Bone marrow aspirate smear.
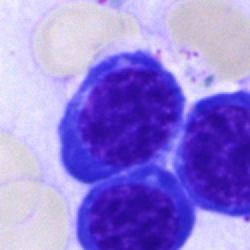Cell = nucleated red blood cell.